Brightfield, 40× oil-immersion objective. Bone marrow aspirate smear:
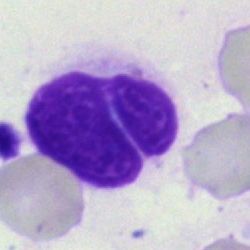The classification is artifact.